Brightfield microscopy, 40× oil immersion · bone marrow smear · cropped around one cell — 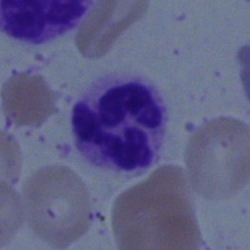
Q: Identify the cell.
A: This is a neutrophil (segmented).